Bone marrow smear:
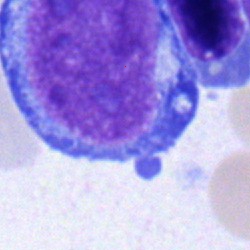
Cell — pronormoblast.